Bone marrow smear
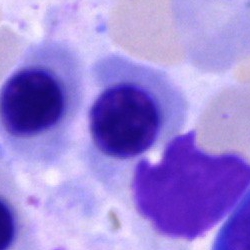 Q: What is the morphological classification of this cell?
A: This is a nucleated red cell.